Bone marrow aspirate smear: 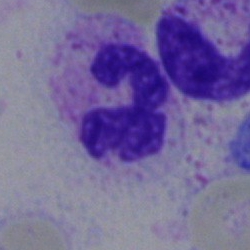

A polymorphonuclear neutrophil.